Brightfield, 100× oil-immersion objective · peripheral blood smear:
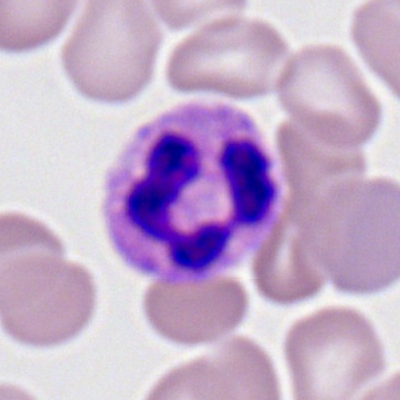

Cell type — polymorphonuclear neutrophil.